Cell of interest centered in the field. Bone marrow aspirate smear:
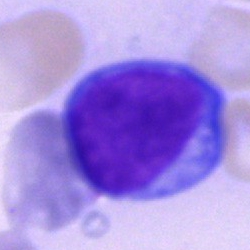 A blast cell.